Bone marrow aspirate smear · cell of interest centered in the field · 250×250
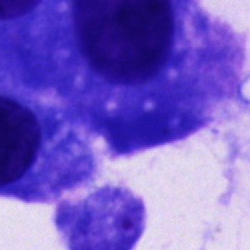

Q: What cell is this?
A: Cell not matching the other categories.